Peripheral blood film.
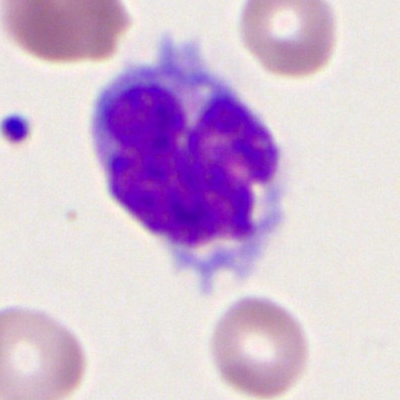

Cell type: monocyte.